Bone marrow smear.
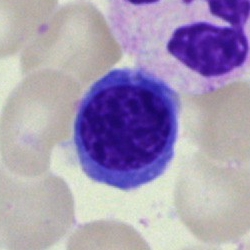
Cell: erythroblast.